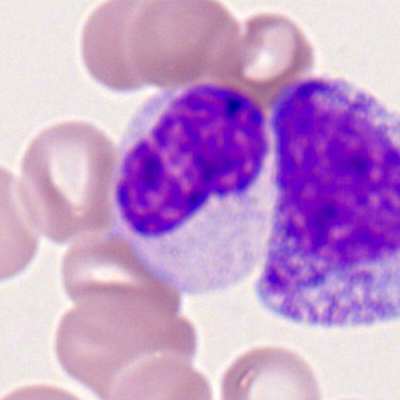

{"cell_type": "band-form neutrophil", "lineage": "myeloid"}